Bone marrow aspirate smear:
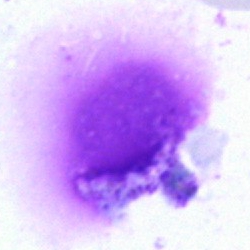

{"cell_type": "artefact"}